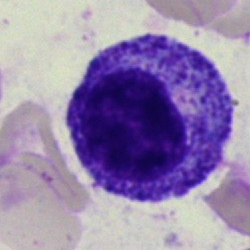 Specimen: bone marrow aspirate smear.
Morphological class: myelocyte.